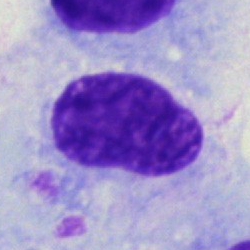Specimen: bone marrow smear.
Cell: artefact.